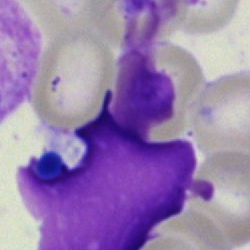Q: What is shown here?
A: An artefact.